Bone marrow aspirate smear:
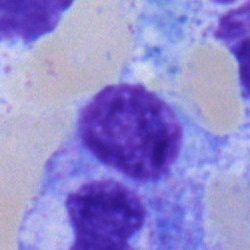Q: What type of cell is this?
A: This is a lymphocyte.